Bone marrow aspirate smear: 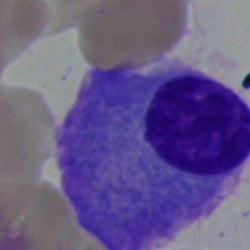 Specimen: bone marrow smear.
Cell type: plasma cell.